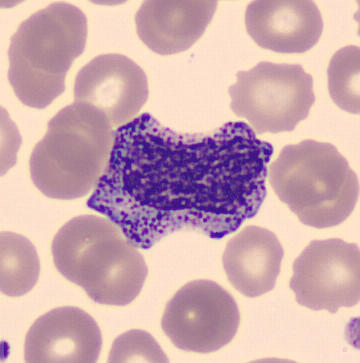

Specimen: peripheral blood smear.
Cell: myelocyte.
Lineage: myeloid.